Bone marrow aspirate smear · MGG-stained · cell of interest centered in the field — 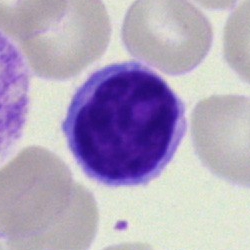Specimen: bone marrow smear.
Classification: lymphocyte.
Lineage: lymphoid.